Peripheral blood smear:
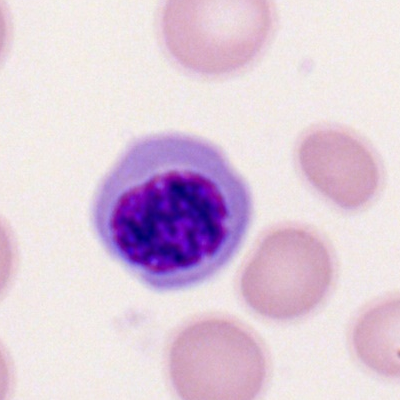Morphological class — erythroblast.